Bone marrow aspirate smear. 250×250 px. 40× objective, oil immersion: 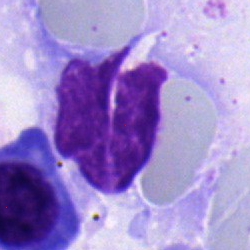 The morphological class is polymorphonuclear neutrophil.